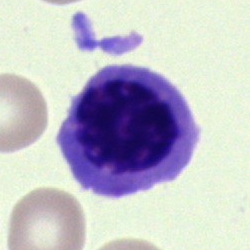

This is a nucleated red cell.